Bone marrow smear · 250×250 px.
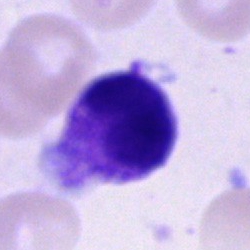

Morphology — unidentifiable cell.